Bone marrow smear.
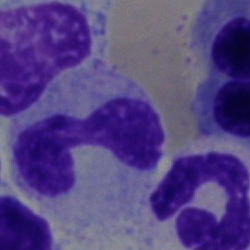

Q: What is shown here?
A: A polymorphonuclear neutrophil.